Bone marrow smear
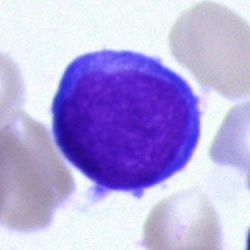

This is a blast.